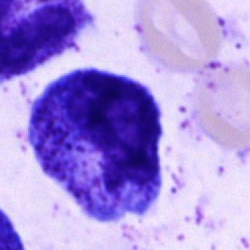

Q: What cell is this?
A: It is a progranulocyte.